Single-cell crop; bone marrow smear
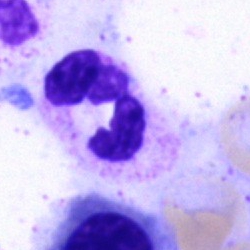
Cell: segmented neutrophil.